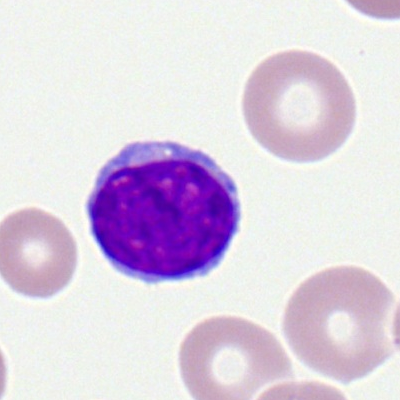 Q: Which cell type is shown here?
A: It is a typical lymphocyte.